Image size 250×250; bone marrow aspirate smear: 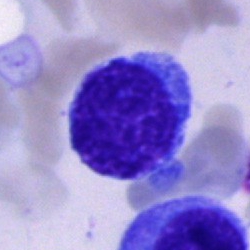
Showing an unidentifiable cell.